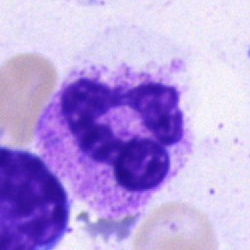A segmented neutrophil.